100× oil immersion, 14.14 px/µm; peripheral blood smear: 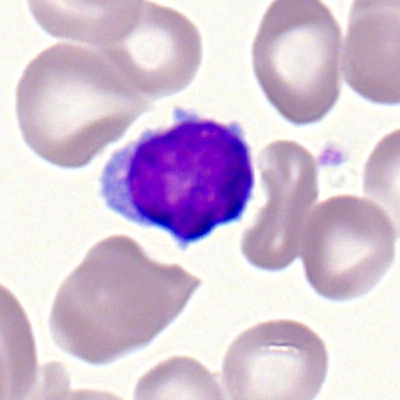

Typical lymphocyte.